Bone marrow smear. Pappenheim-stained — 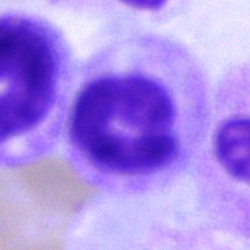
The cell is neutrophil (band).